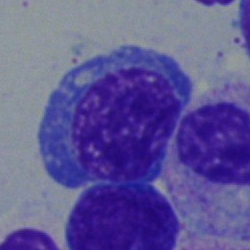A nucleated red cell on a bone marrow smear.